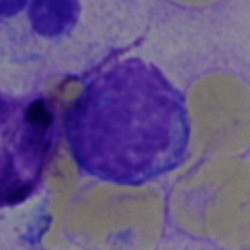
A lymphocyte.